Bone marrow smear. Cropped around one cell:
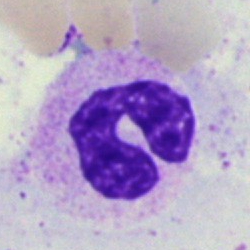

The cell shown is a neutrophil (segmented).